Brightfield microscopy, 40× oil immersion. Pappenheim-stained. Bone marrow smear:
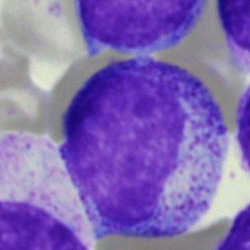{"cell_type": "promyelocyte"}